May-Grünwald-Giemsa/Pappenheim stain · bone marrow smear · 250×250 px:
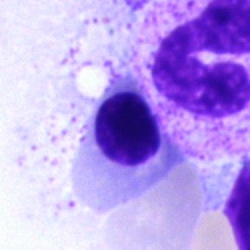

Classification = nucleated red cell.